Bone marrow smear. May-Grünwald-Giemsa/Pappenheim stain. Field centered on one cell — 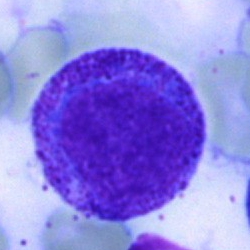

The cell shown is a promyelocyte.